Bone marrow aspirate smear
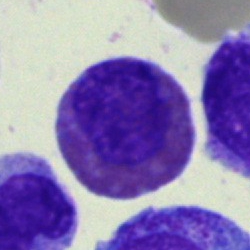Q: Identify the cell.
A: An eosinophilic granulocyte.